Bone marrow aspirate smear.
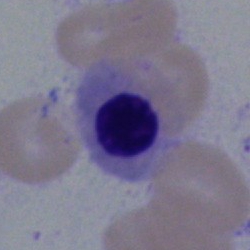Specimen: bone marrow aspirate smear.
Morphological class: nucleated red cell.